Romanowsky-stained. Peripheral blood smear: 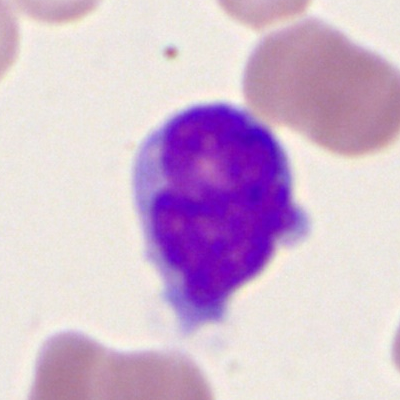 Showing a monocyte.